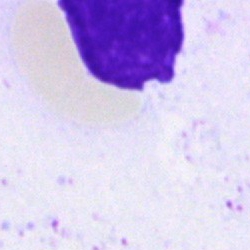

Q: What is shown here?
A: An artifact.